40× objective, oil immersion. Bone marrow smear: 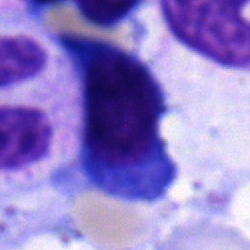
Morphology consistent with a plasmacyte.